Bone marrow smear. Single-cell crop
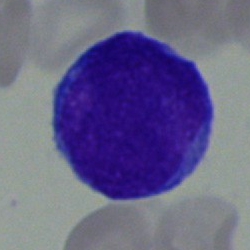Specimen: bone marrow aspirate smear.
Morphological class: blast cell.